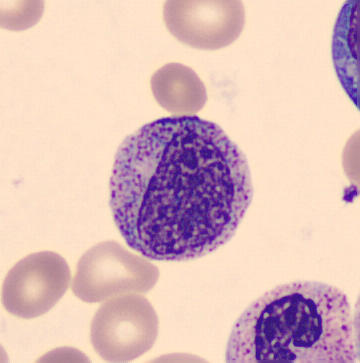
Preparation: Peripheral blood smear; cropped around one cell. Cell at the center identified as a myelocyte.